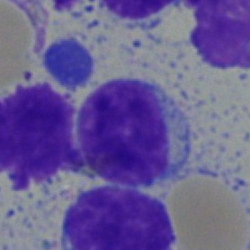

Bone marrow aspirate smear, cell at the center — lymphocyte.